Bone marrow aspirate smear — 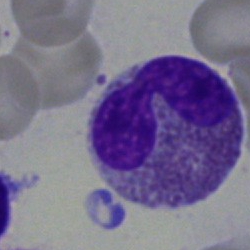

Specimen: bone marrow aspirate smear.
Classification: eosinophil.
Lineage: myeloid.